Bone marrow aspirate smear:
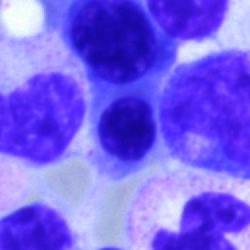

Cell = erythroblast.